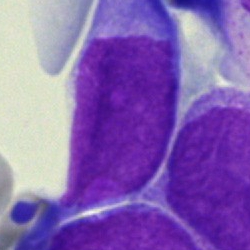Classification: blast.